Bone marrow aspirate smear:
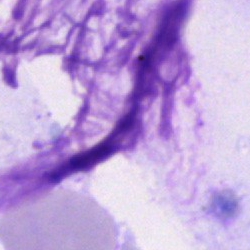 Specimen: bone marrow aspirate smear.
Cell: artefact.